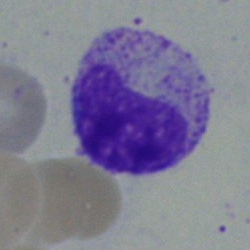
Q: Which cell type is shown here?
A: Metamyelocyte.